40× oil immersion; bone marrow aspirate smear:
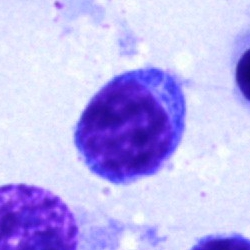 Q: What cell is this?
A: This is a lymphocyte.